Bone marrow aspirate smear
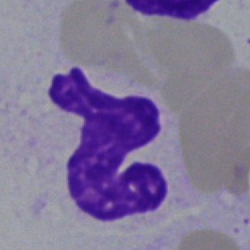
Cell: neutrophil (segmented).